Cell of interest centered in the field; peripheral blood smear — 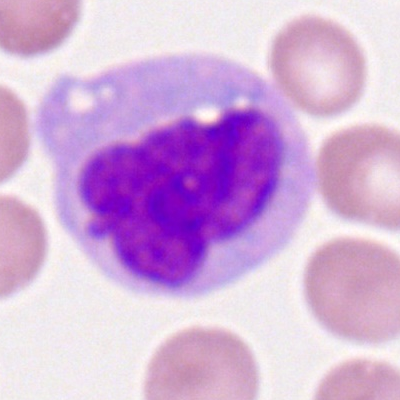Q: Identify the cell.
A: Monocyte.